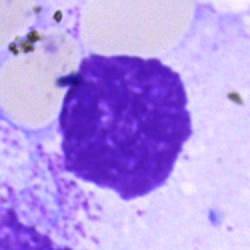
Cell type = artefact.